Bone marrow aspirate smear:
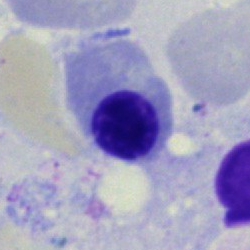

Morphology — nucleated red blood cell.